Cropped around one cell · bone marrow aspirate smear
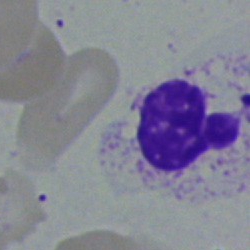Morphology — neutrophil (segmented).